Single-cell crop. Bone marrow smear.
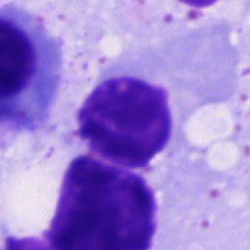Showing an artifact.